Bone marrow aspirate smear:
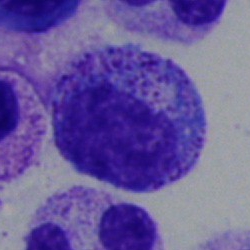 Cell at the center identified as a promyelocyte.